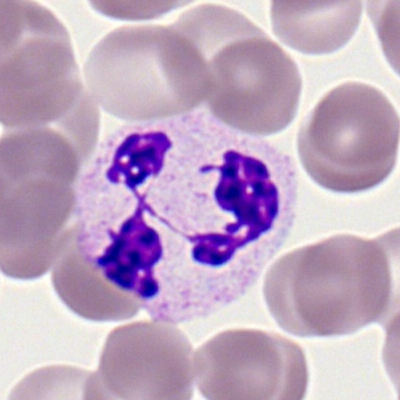 Peripheral blood smear showing a neutrophil (segmented).